Bone marrow smear: 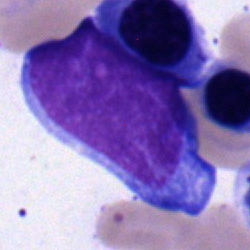 Morphological class — blast cell.